Bone marrow aspirate smear:
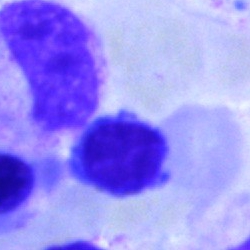Q: What type of cell is this?
A: A lymphocyte.